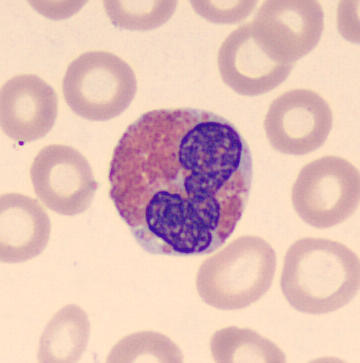 Peripheral blood film. CellaVision DM96. An eosinophil.